Bone marrow aspirate smear.
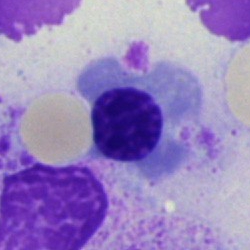
Q: What cell is this?
A: Nucleated red cell.